Bone marrow aspirate smear.
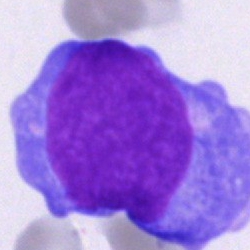 Cell at the center identified as a blast.